Bone marrow smear
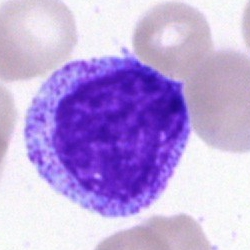
The cell shown is a myelocyte.